Bone marrow smear; May-Grünwald-Giemsa/Pappenheim stain
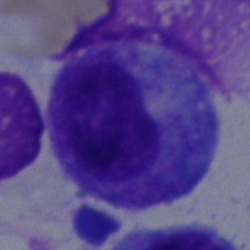The cell shown is a promyelocyte.